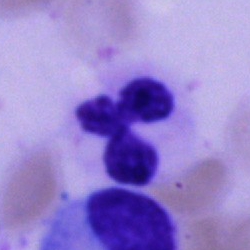

Bone marrow aspirate smear, cell at the center — segmented neutrophil.